Bone marrow smear. Cropped around one cell. 250×250 — 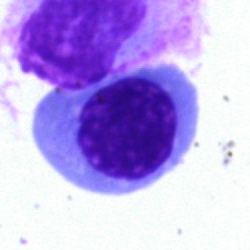

Morphology → nucleated red blood cell.